Bone marrow aspirate smear:
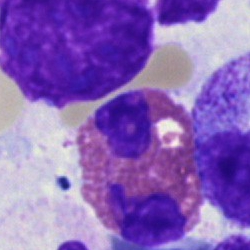
{"cell_type": "eosinophil"}